Bone marrow aspirate smear:
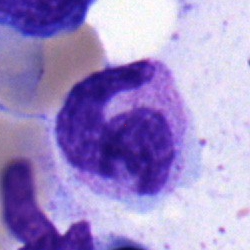
The cell shown is a polymorphonuclear neutrophil.